250×250. Bone marrow aspirate smear. Cell of interest centered in the field — 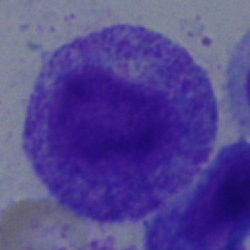
Morphological class: progranulocyte.